Pappenheim-stained; bone marrow smear; image size 250×250
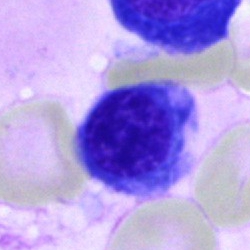
The cell shown is a normoblast.